Bone marrow aspirate smear
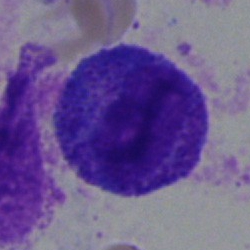
Showing a progranulocyte.